Bone marrow smear.
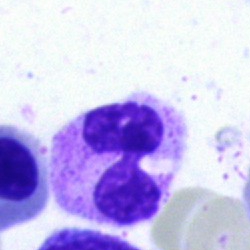 Cell type = polymorphonuclear neutrophil.